Bone marrow smear
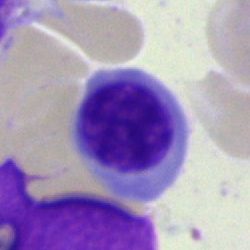 This is a normoblast.